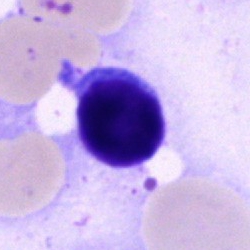
Bone marrow aspirate smear, cell at the center — lymphocyte.